Peripheral blood smear. 100× oil immersion
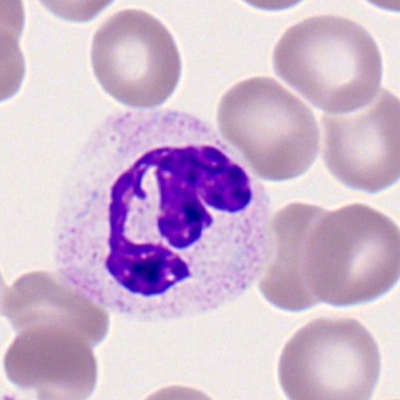 Q: What cell is this?
A: A neutrophil (segmented).